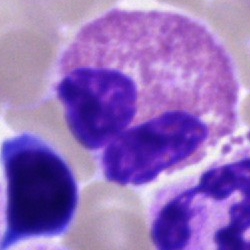 Q: What cell is this?
A: It is an eosinophil.